40× objective, oil immersion. Bone marrow aspirate smear:
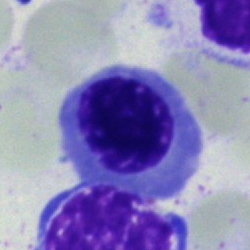
Q: Identify the cell.
A: A normoblast.